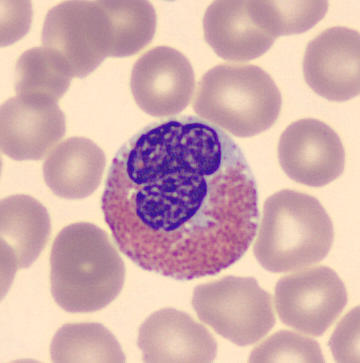 Peripheral blood smear.
This is an eosinophilic granulocyte.